Bone marrow smear.
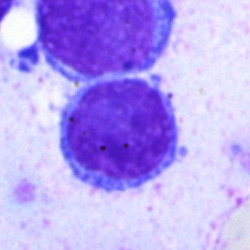
Specimen: bone marrow aspirate smear.
Morphological class: lymphocyte.
Lineage: lymphoid.